Brightfield, 40× oil-immersion objective · bone marrow smear:
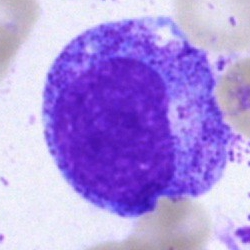Q: What type of cell is this?
A: This is a myelocyte.